MGG-stained; brightfield microscopy, 40× oil immersion; bone marrow smear.
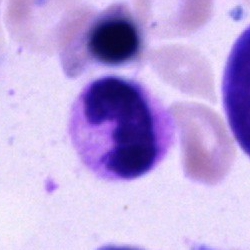 The cell is segmented neutrophil.